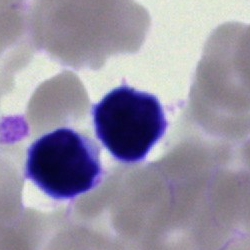
Lymphocyte.